Bone marrow aspirate smear:
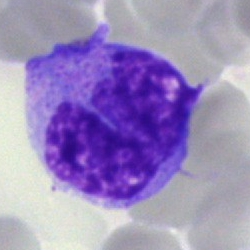

Cell type = monocyte.